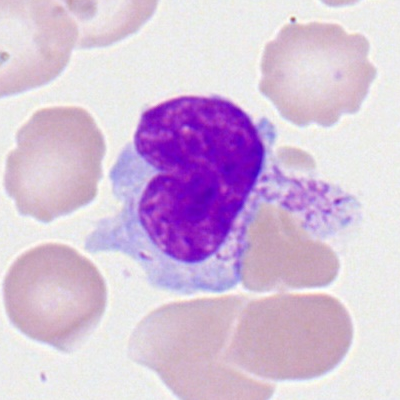

Q: What is the morphological classification of this cell?
A: This is a typical lymphocyte.